Bone marrow smear — 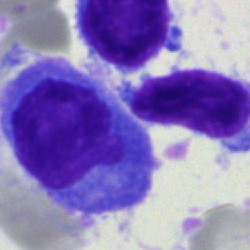
Impression — plasma cell.